Bone marrow smear:
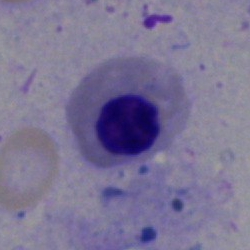A nucleated red cell.